Brightfield, 100× oil-immersion objective. Peripheral blood film:
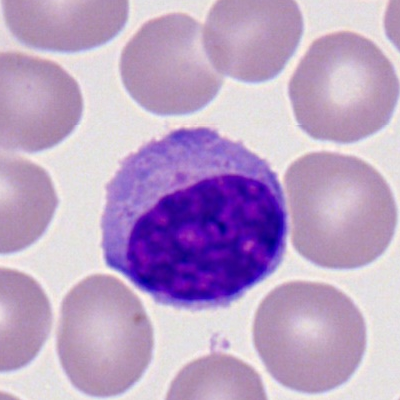 Cell type — lymphocyte.